Bone marrow smear:
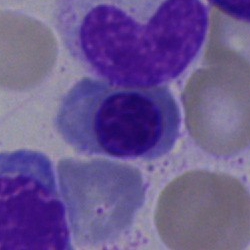 Morphology → nucleated red blood cell.